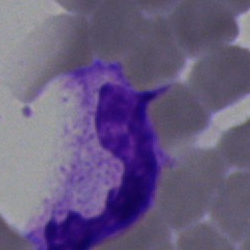Cell at the center identified as a neutrophil (segmented).